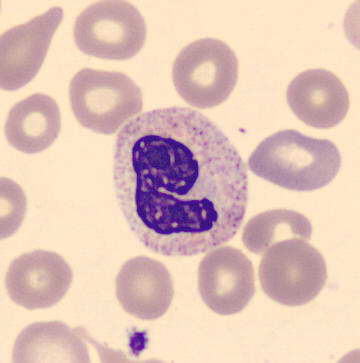
Specimen: peripheral blood smear.
Classification: band neutrophil.

Image: Automated cell imaging (CellaVision DM96).